MGG-stained; bone marrow smear
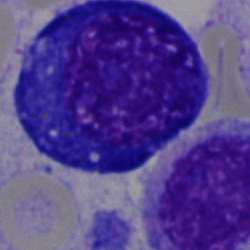

A nucleated red cell.